Bone marrow smear: 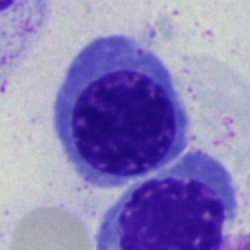

Nucleated red blood cell.